Bone marrow aspirate smear.
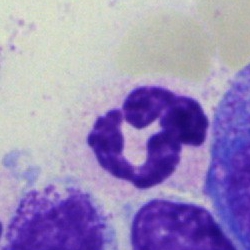
Q: Identify the cell.
A: This is a neutrophil (segmented).